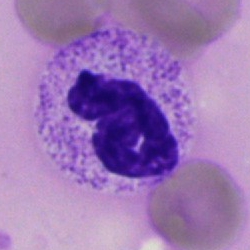
This is a segmented neutrophil.